Bone marrow aspirate smear.
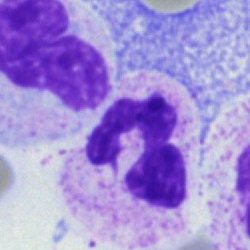This is a segmented neutrophil.